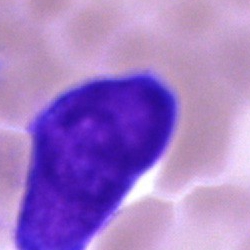Cell at the center identified as a blast.